Bone marrow smear · cropped around one cell — 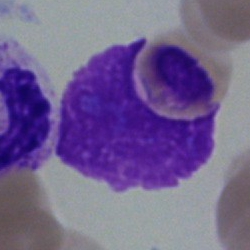
Cell type: artefact.